Bone marrow aspirate smear
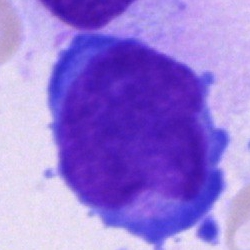

Morphology → blast cell.